Bone marrow aspirate smear
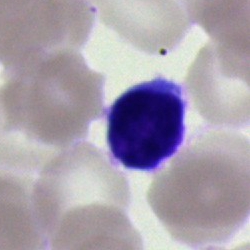Classification — lymphocyte.